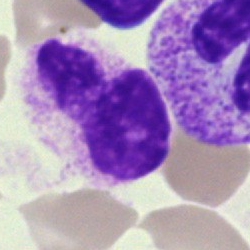

Q: Which cell type is shown here?
A: This is an unidentifiable cell.